Bone marrow aspirate smear: 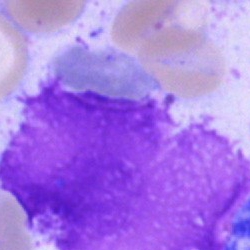
Cell: artefact.